Bone marrow smear:
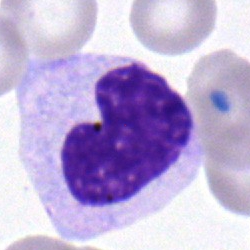Q: Which cell type is shown here?
A: It is a metamyelocyte.